Bone marrow aspirate smear:
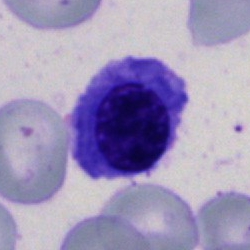Q: What is shown here?
A: It is a nucleated red blood cell.